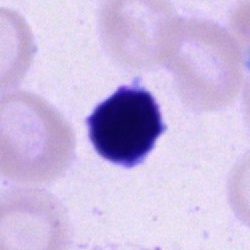 Morphology — unidentifiable cell.